Bone marrow aspirate smear.
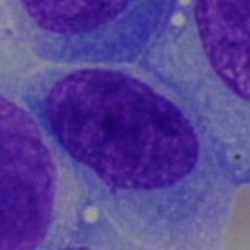Classification: blast.